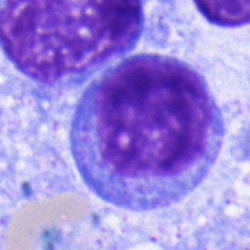 The classification is promyelocyte.